Image size 250×250; bone marrow smear:
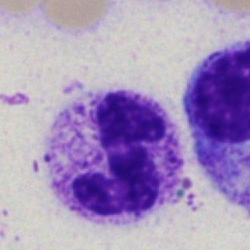 Cell — polymorphonuclear neutrophil.